Bone marrow smear. 40× oil immersion — 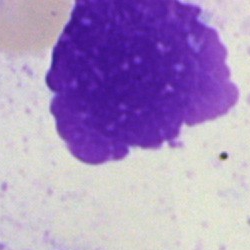The morphological class is artefact.